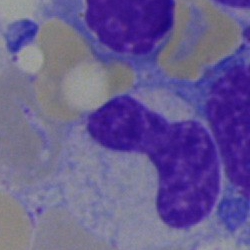

Morphological class = band-form neutrophil.